Bone marrow aspirate smear — 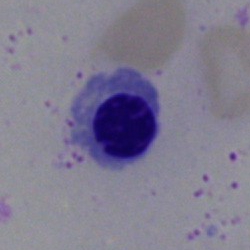

The morphological class is normoblast.